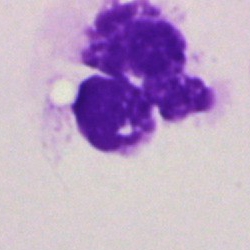
Single-cell crop from a bone marrow smear: artefact.